Single-cell crop; bone marrow smear.
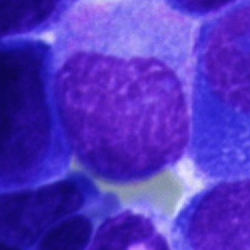{"cell_type": "blast cell"}